Bone marrow smear.
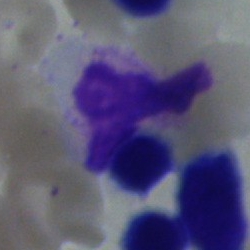 Lymphocyte.